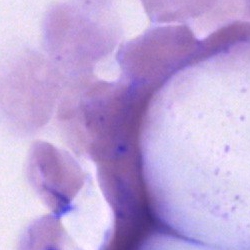 Impression → artefact.